Bone marrow smear: 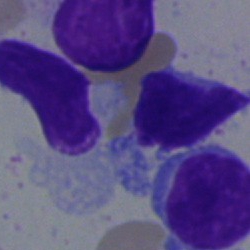 The cell type is lymphocyte.